250×250 px. May-Grünwald-Giemsa/Pappenheim stain. Bone marrow aspirate smear:
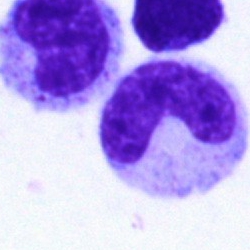Q: Identify the cell.
A: A band-form neutrophil.